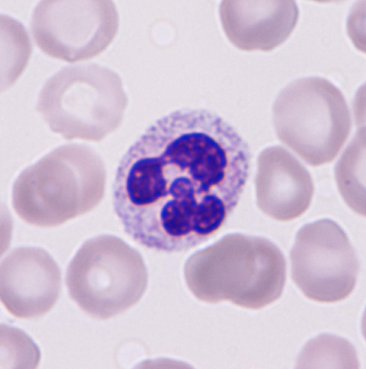 Specimen: peripheral blood film.
Cell type: neutrophilic granulocyte.
Lineage: myeloid.